Bone marrow aspirate smear. 250×250 px.
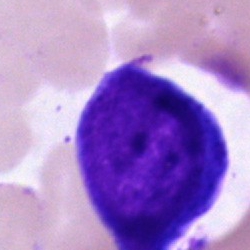
{"cell_type": "blast"}